Bone marrow smear.
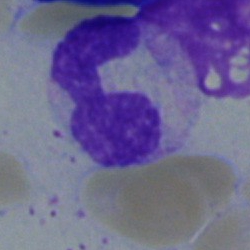
Polymorphonuclear neutrophil.